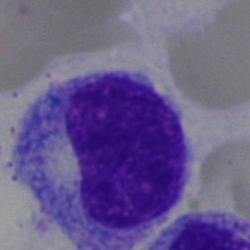 Classification: myelocyte.